Bone marrow aspirate smear.
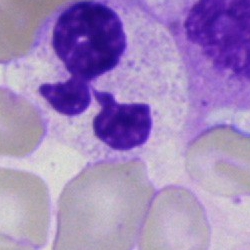Showing a segmented neutrophil.